Bone marrow smear — 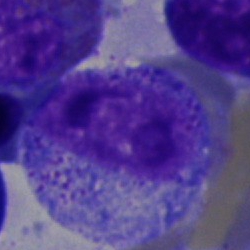 {"cell_type": "progranulocyte", "lineage": "myeloid"}